Bone marrow smear
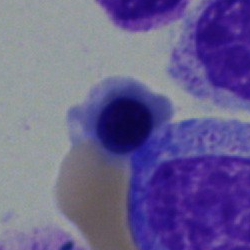 A nucleated red blood cell.